Brightfield, 40× oil-immersion objective. MGG-stained. Bone marrow aspirate smear: 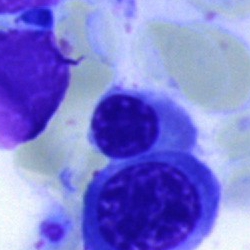
A normoblast.